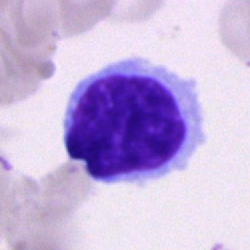The cell is lymphocyte.